May-Grünwald-Giemsa stain; bone marrow aspirate smear; 250×250
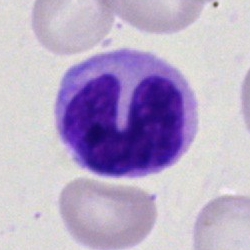Cell at the center identified as a band neutrophil.